400 by 400 pixels; peripheral blood smear: 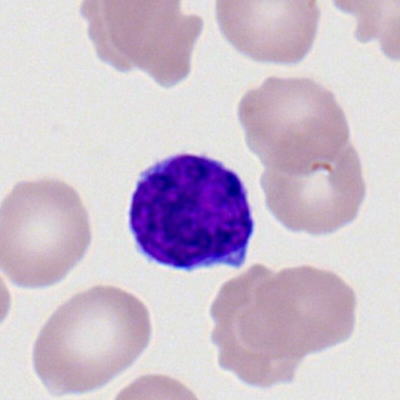

The cell shown is a typical lymphocyte.